Bone marrow smear: 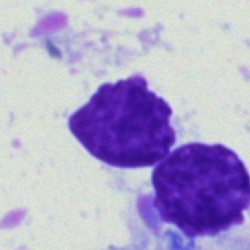 Classification: artefact.